Bone marrow smear:
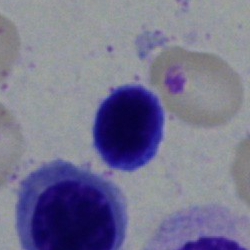

Q: What type of cell is this?
A: It is a lymphocyte.